May-Grünwald-Giemsa stain · bone marrow aspirate smear · 250 by 250 pixels
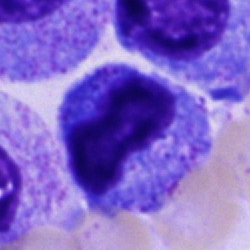
Showing an unidentifiable cell.